Bone marrow smear — 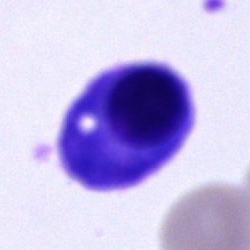

Morphology consistent with a plasmacyte.